Bone marrow smear
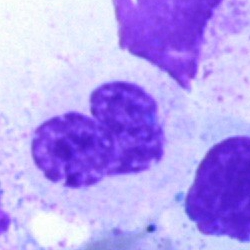The cell shown is a metamyelocyte.